Bone marrow aspirate smear · field centered on one cell · May-Grünwald-Giemsa stain
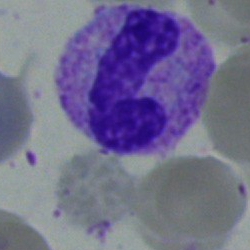
Specimen: bone marrow smear.
Cell type: neutrophil (band).
Lineage: myeloid.